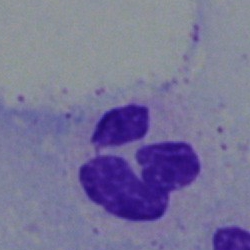 Impression — polymorphonuclear neutrophil.